Bone marrow smear.
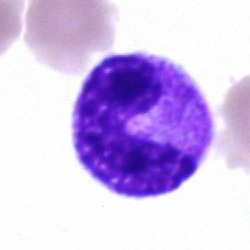 Showing a neutrophil (band).